Brightfield microscopy, 40× oil immersion. Single-cell crop. Bone marrow smear — 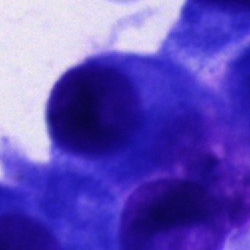 Q: What type of cell is this?
A: This is an other cell.